Peripheral blood film.
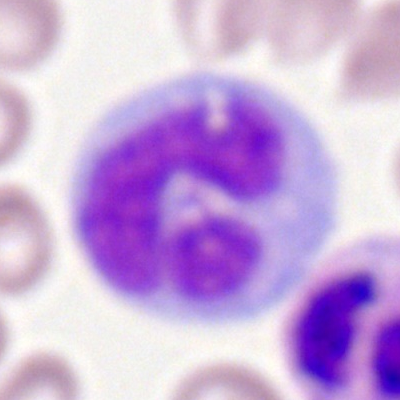

Impression — monocyte.